Bone marrow smear · 250×250:
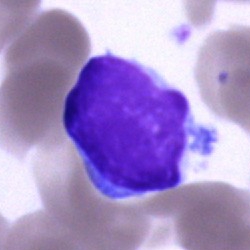 The cell is lymphocyte.